40× oil immersion. Bone marrow smear
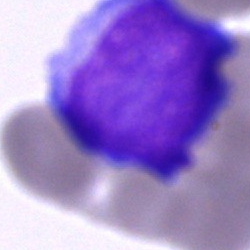
Morphology → blast cell.